Bone marrow aspirate smear — 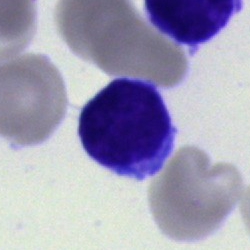 Impression → blast.